Bone marrow aspirate smear. MGG-stained: 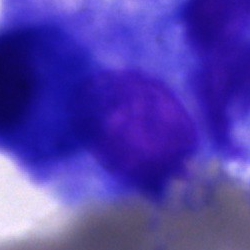 Cell: blast cell.